Bone marrow smear — 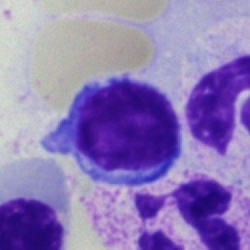
The morphological class is lymphocyte.